Bone marrow aspirate smear
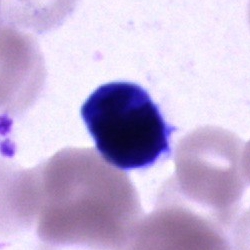 Cell type: unidentifiable cell.